Peripheral blood smear.
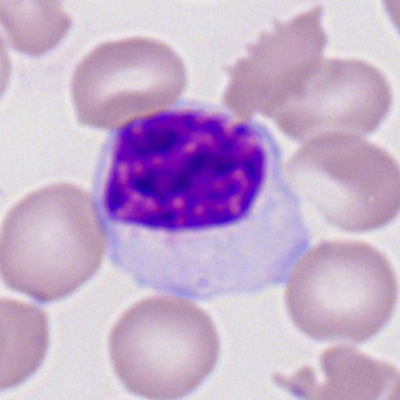Q: Which cell type is shown here?
A: This is a typical lymphocyte.